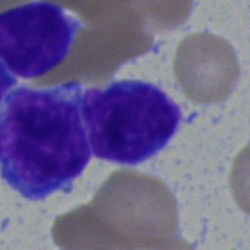Morphological class = lymphocyte.